Bone marrow aspirate smear.
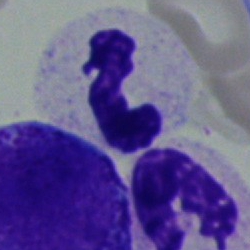
Specimen: bone marrow smear.
Cell type: segmented neutrophil.
Lineage: myeloid.